250×250 px. Brightfield microscopy, 40× oil immersion. Bone marrow smear
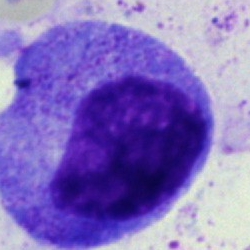
{"cell_type": "promyelocyte"}